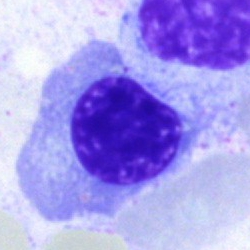Specimen: bone marrow smear.
Cell: normoblast.
Lineage: erythroid.